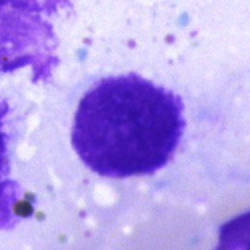 Artefact.